Bone marrow smear:
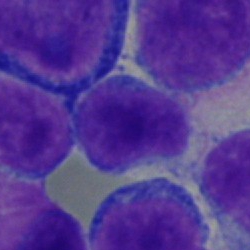Morphology — lymphocyte.